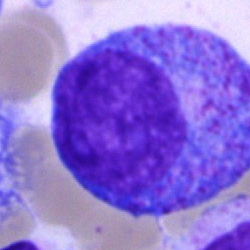Showing a progranulocyte.